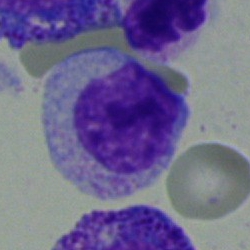

A myelocyte.